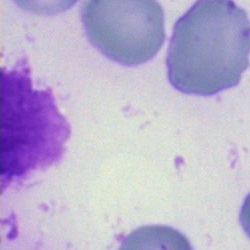 Artefact.